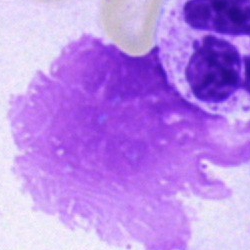 This is an artifact.